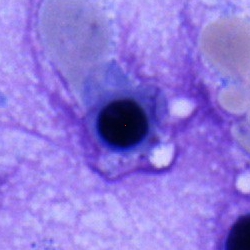

{"cell_type": "normoblast", "lineage": "erythroid"}